Bone marrow smear — 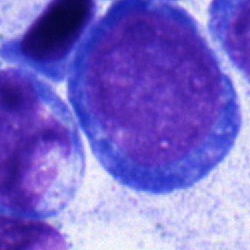
A blast.